Bone marrow aspirate smear; 40× oil immersion:
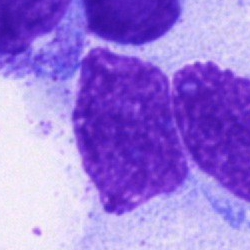

Impression → artefact.